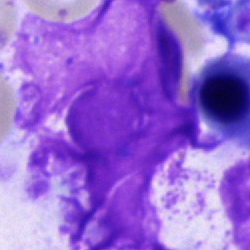Morphological class: artifact.